Single-cell crop · bone marrow aspirate smear · brightfield, 40× oil-immersion objective.
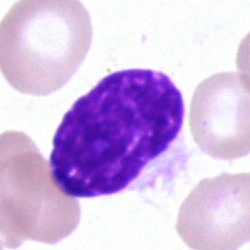
Q: What is shown here?
A: It is an artefact.